100× objective, oil immersion; 400×400; peripheral blood smear
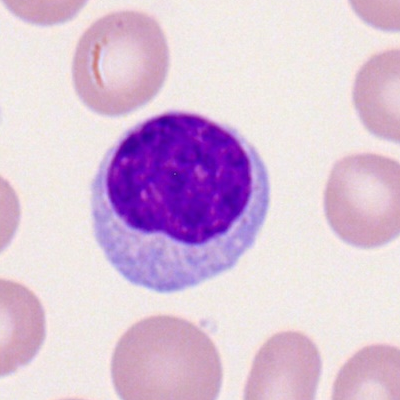

A lymphocyte.